Bone marrow aspirate smear — 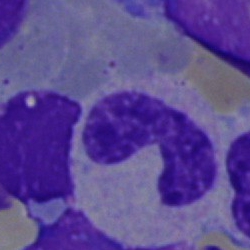

Morphological class = band-form neutrophil.